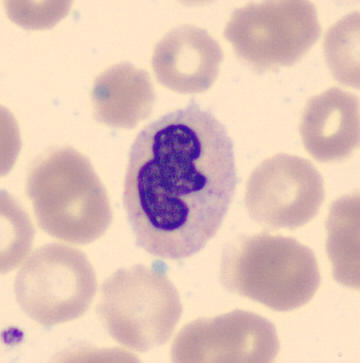

Image: Peripheral blood smear.
Morphology consistent with a band neutrophil.